40× objective, oil immersion. Bone marrow smear:
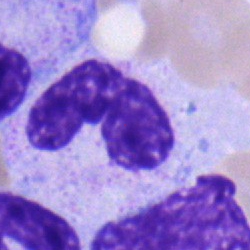
Stab cell.